Bone marrow smear: 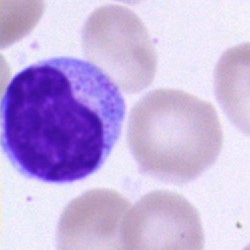
Q: Identify the cell.
A: It is a lymphocyte.